Brightfield, 40× oil-immersion objective · MGG-stained · bone marrow aspirate smear
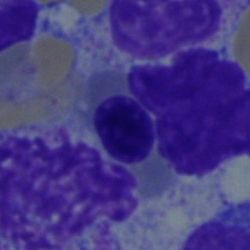
Cell at the center identified as an erythroblast.